Bone marrow smear: 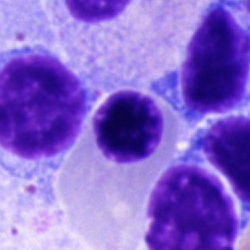

Q: What type of cell is this?
A: It is a lymphocyte.